Bone marrow aspirate smear. 250 by 250 pixels:
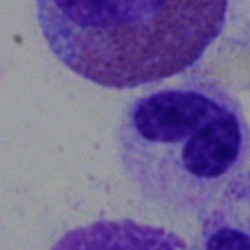 Cell: stab cell.